Bone marrow smear.
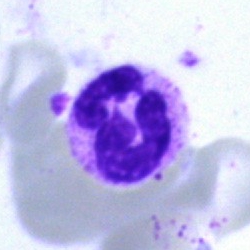
Specimen: bone marrow aspirate smear.
Cell: segmented neutrophil.